Bone marrow smear.
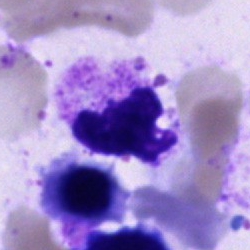{"cell_type": "polymorphonuclear neutrophil", "lineage": "myeloid"}